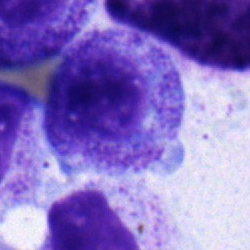

The classification is myelocyte.